Cropped around one cell · bone marrow smear · May-Grünwald-Giemsa stain — 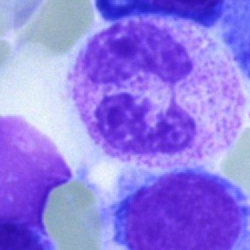Impression → polymorphonuclear neutrophil.